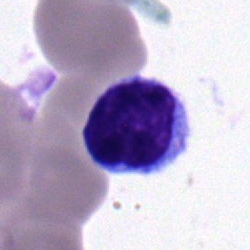
Showing a lymphocyte.